Bone marrow aspirate smear; cropped around one cell: 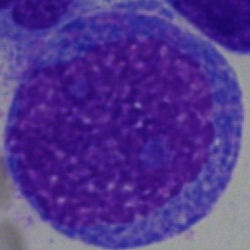Showing a promyelocyte.